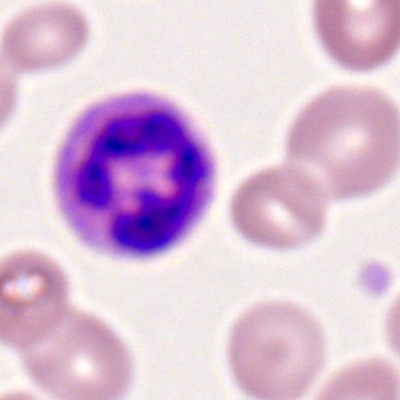 Impression — neutrophil (segmented).